Brightfield microscopy, 40× oil immersion; bone marrow aspirate smear:
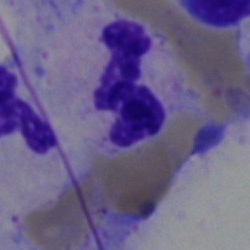
Morphology — neutrophil (segmented).